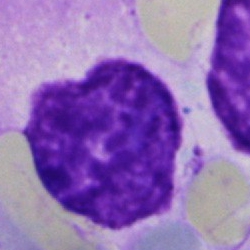

Cell at the center identified as an artifact.